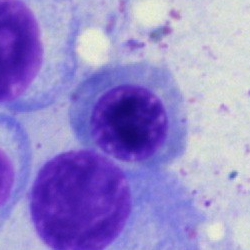Impression — nucleated red cell.